250 by 250 pixels; bone marrow aspirate smear:
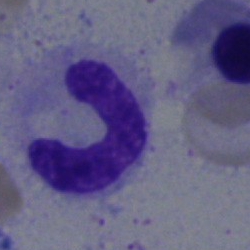Showing a band neutrophil.